Bone marrow aspirate smear.
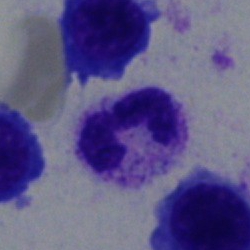The cell shown is a segmented neutrophil.